250 by 250 pixels; 40× objective, oil immersion; bone marrow smear
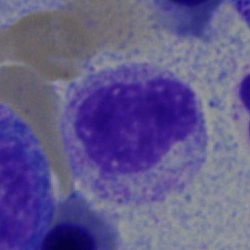Specimen: bone marrow aspirate smear.
Cell type: myelocyte.
Lineage: myeloid.